Bone marrow smear: 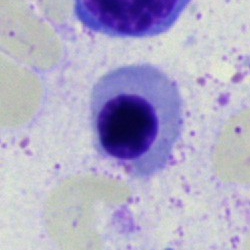

Specimen: bone marrow smear.
Cell: erythroblast.